May-Grünwald-Giemsa stain · bone marrow aspirate smear.
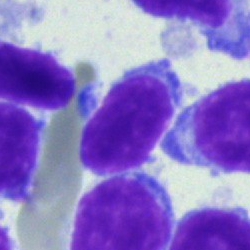This is a lymphocyte.